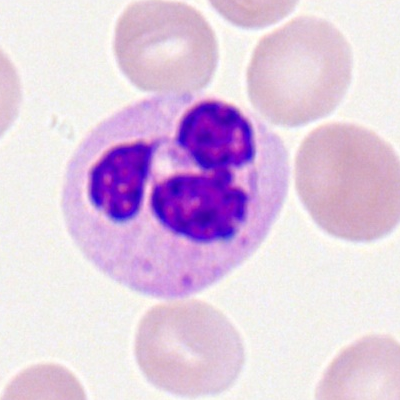 Classification — polymorphonuclear neutrophil.